250 by 250 pixels. May-Grünwald-Giemsa/Pappenheim stain. Bone marrow smear: 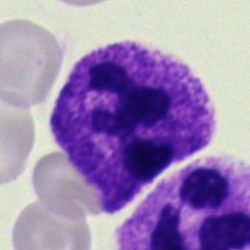

Showing a polymorphonuclear neutrophil.